Cropped around one cell. Peripheral blood smear:
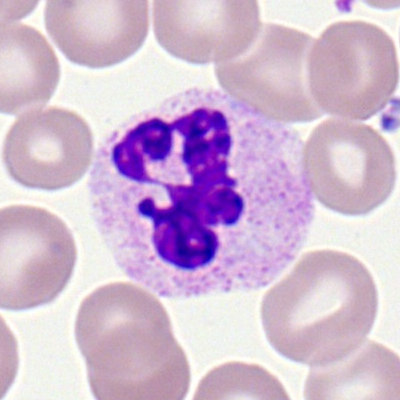 Classification: polymorphonuclear neutrophil.